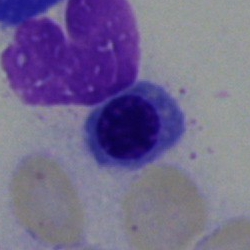
Classification = nucleated red cell.